Bone marrow aspirate smear: 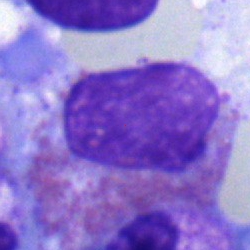 Eosinophil.